Bone marrow aspirate smear: 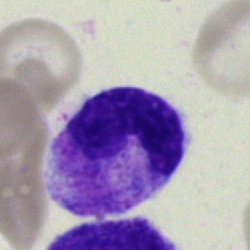 The cell is stab cell.